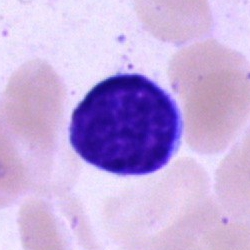 Q: What is the morphological classification of this cell?
A: It is a lymphocyte.